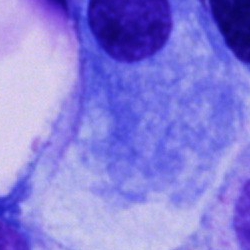
Morphology → plasmacyte.